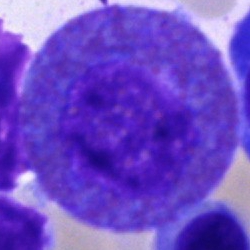
Bone marrow aspirate smear, cell at the center — eosinophil.